May Grünwald-Giemsa stain. 360×363. Peripheral blood smear: 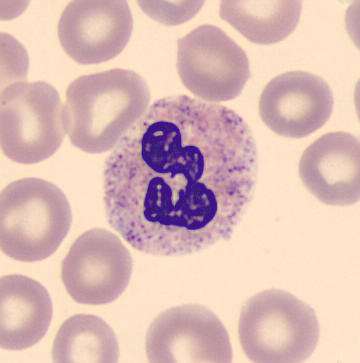Q: What type of cell is this?
A: Neutrophil (segmented).